Bone marrow smear · May-Grünwald-Giemsa stain · field centered on one cell: 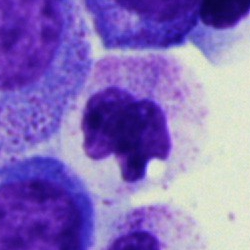

Cell = neutrophil (segmented).